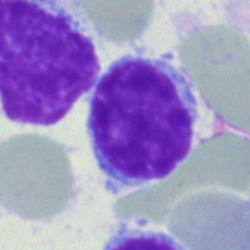 Bone marrow smear showing a lymphocyte.